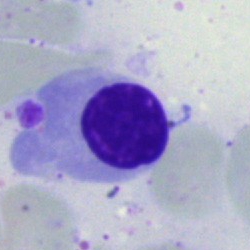
Morphology consistent with a nucleated red cell.